Bone marrow smear — 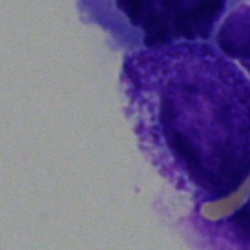

The cell is myelocyte.